Bone marrow aspirate smear.
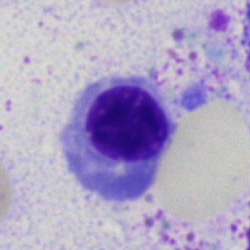 Morphology → nucleated red cell.